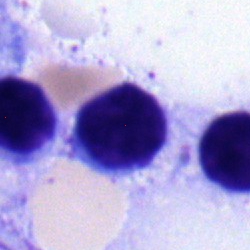

Specimen: bone marrow smear.
Cell type: lymphocyte.
Lineage: lymphoid.